Bone marrow aspirate smear; image size 250×250.
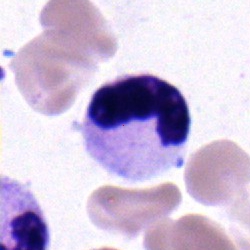Stab cell.